Cell of interest centered in the field; bone marrow smear; image size 250×250 — 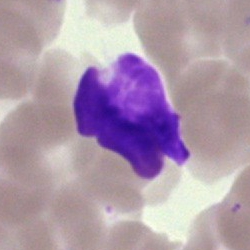Morphology → artefact.